Bone marrow aspirate smear
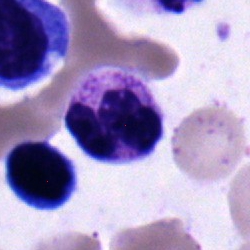

The morphological class is polymorphonuclear neutrophil.